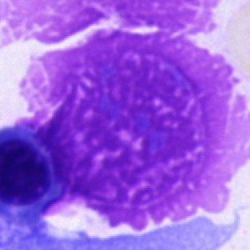 Morphology consistent with an artefact.